Bone marrow smear
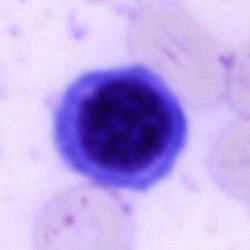

Morphology consistent with a normoblast.